Bone marrow aspirate smear: 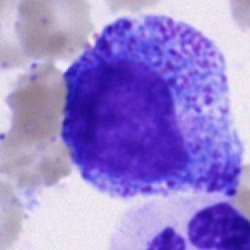 Classification: progranulocyte.